Bone marrow smear — 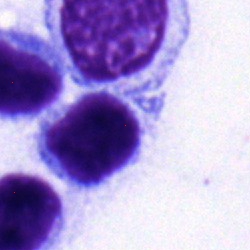 Impression → lymphocyte.